Bone marrow smear: 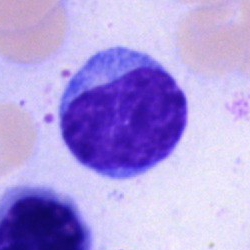

The cell is lymphocyte.